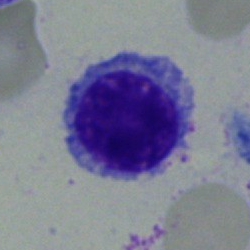Single-cell crop from a bone marrow smear: nucleated red cell.